Bone marrow smear. Brightfield microscopy, 40× oil immersion. Pappenheim-stained.
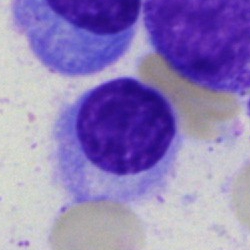
Morphological class — lymphocyte.